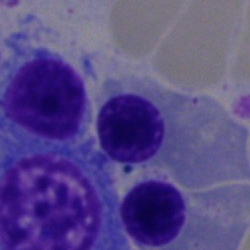 Nucleated red cell.